Bone marrow smear — 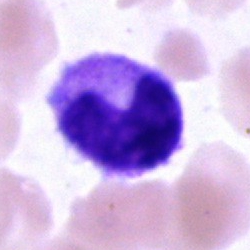

The cell shown is a metamyelocyte.